MGG-stained. Bone marrow smear. 250 by 250 pixels.
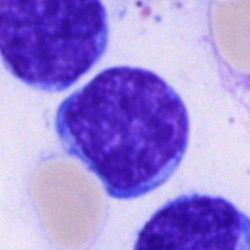
Cell type = lymphocyte.